May-Grünwald-Giemsa/Pappenheim stain; bone marrow smear
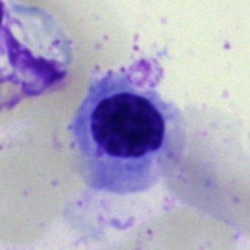A normoblast.